Bone marrow aspirate smear
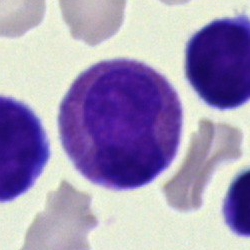

Cell at the center identified as an eosinophilic granulocyte.